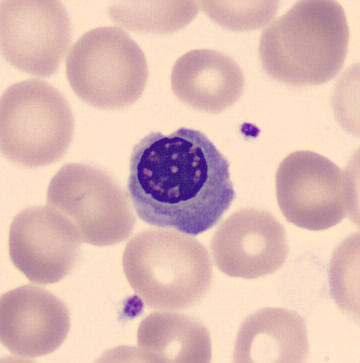Classification = erythroblast. Preparation: Peripheral blood smear; automated cell imaging (CellaVision DM96).